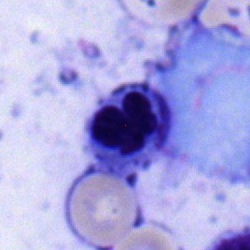

Showing a nucleated red cell.